Peripheral blood smear:
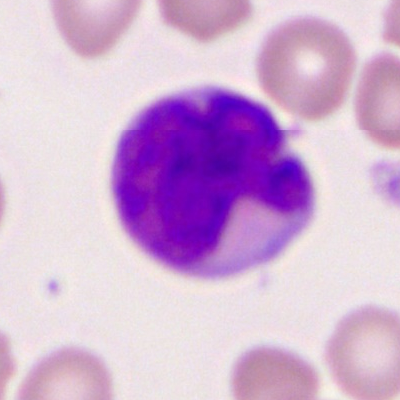 This is a myeloblast.